Bone marrow smear — 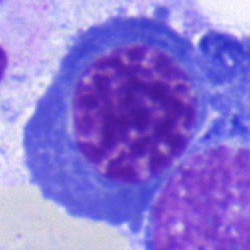
Morphology → nucleated red cell.